Pappenheim-stained · bone marrow aspirate smear — 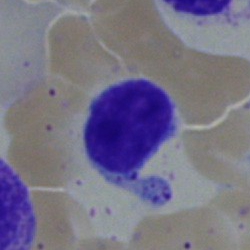Cell type: lymphocyte.